Peripheral blood film
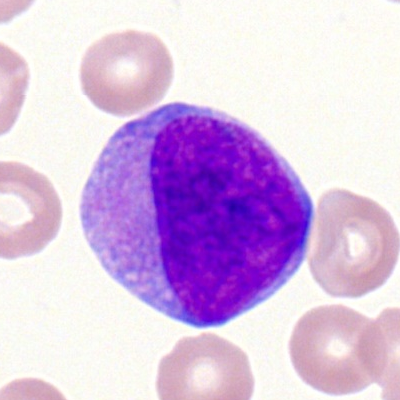
Specimen: peripheral blood film.
Cell: myeloblast.
Lineage: myeloid.